Image size 400×400 · Romanowsky-stained · peripheral blood film: 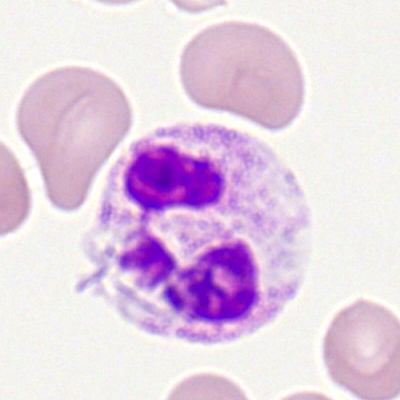Q: What cell is this?
A: A segmented neutrophil.